Bone marrow smear; Pappenheim-stained.
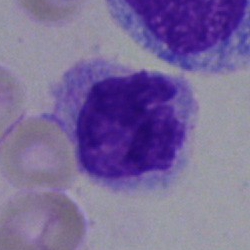

Cell type — artefact.